Bone marrow aspirate smear. 40× oil immersion:
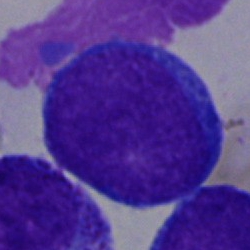 A blast cell.